Peripheral blood film
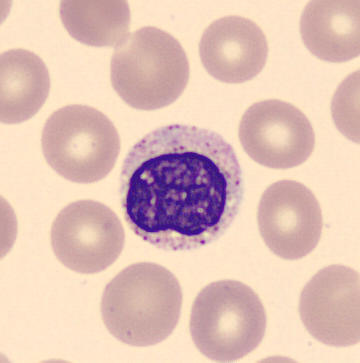 Morphological class = myelocyte.